Bone marrow smear:
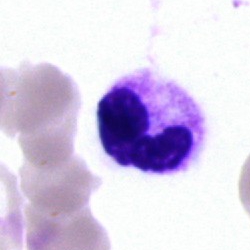
The cell is polymorphonuclear neutrophil.